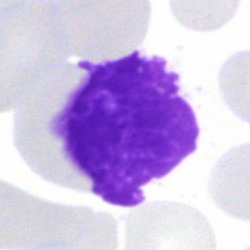
Impression — smudge cell.